Bone marrow aspirate smear: 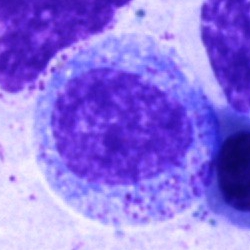 Q: What type of cell is this?
A: A progranulocyte.